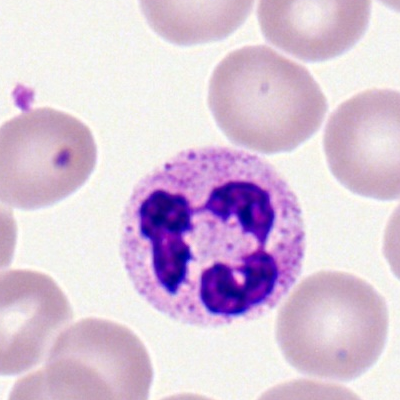Morphological class = neutrophil (segmented).